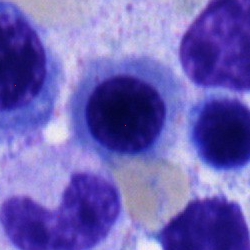

Single-cell crop from a bone marrow smear: nucleated red blood cell.